Cropped around one cell. Bone marrow aspirate smear. May-Grünwald-Giemsa/Pappenheim stain:
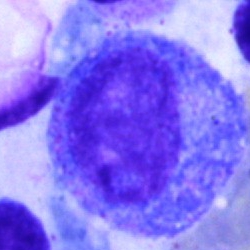Morphological class — progranulocyte.